40× objective, oil immersion · image size 250×250 · bone marrow aspirate smear.
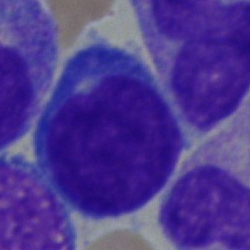
{"cell_type": "blast cell"}